Bone marrow smear. 250 by 250 pixels: 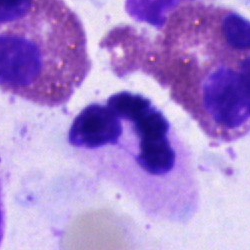This is a neutrophil (segmented).